Cropped around one cell · bone marrow aspirate smear:
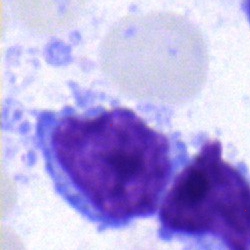The cell type is lymphocyte.